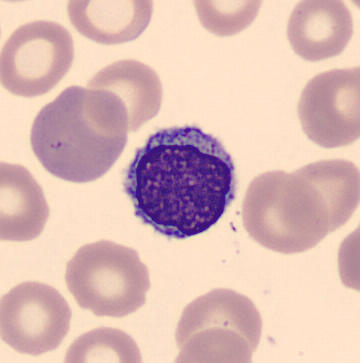 Cell — lymphocyte.